Bone marrow smear
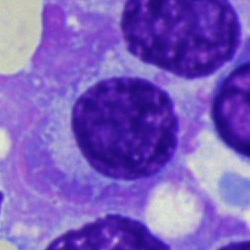 The cell shown is a plasmacyte.